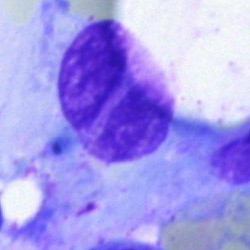Q: What is shown here?
A: An artefact.